Bone marrow aspirate smear; single-cell crop
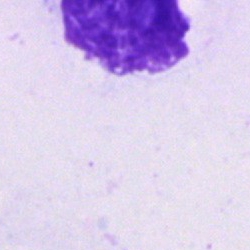

Classification — artefact.